Peripheral blood film. Single-cell crop: 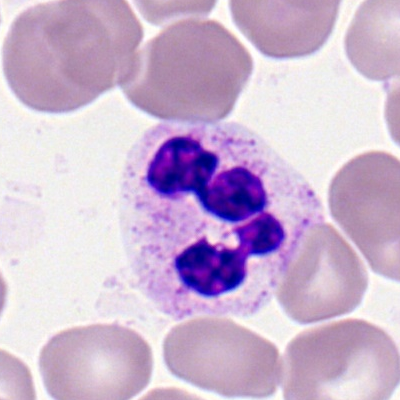 Cell at the center identified as a neutrophil (segmented).